360×363; peripheral blood film
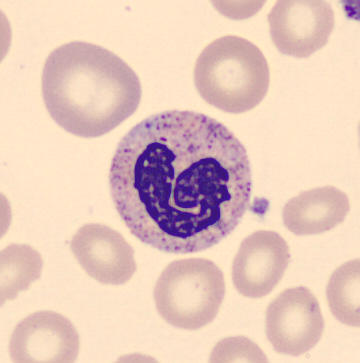
Identified as a segmented neutrophil.